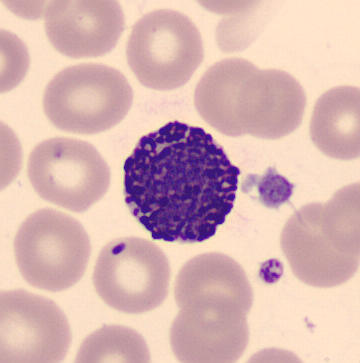
Preparation: Peripheral blood smear.

Cell type — basophil.